250×250 px. Single-cell crop. Bone marrow smear — 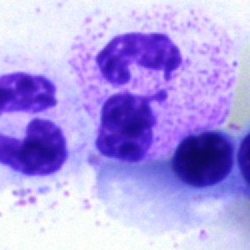
Impression → neutrophil (segmented).